Bone marrow smear:
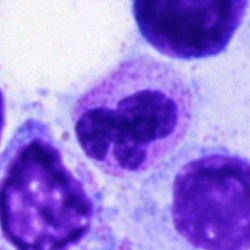

Cell at the center identified as a segmented neutrophil.